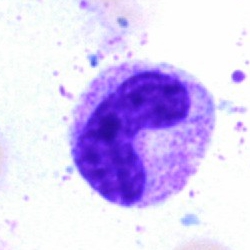

Showing a band neutrophil.